Bone marrow smear — 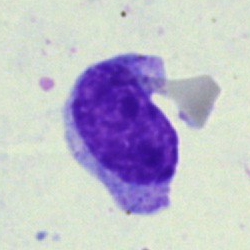
Q: What cell is this?
A: This is a lymphocyte.